Bone marrow smear: 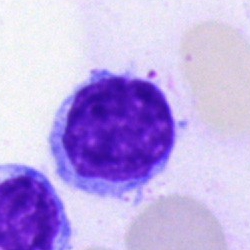

Q: Which cell type is shown here?
A: A lymphocyte.